May-Grünwald-Giemsa/Pappenheim stain · brightfield microscopy, 40× oil immersion · bone marrow smear:
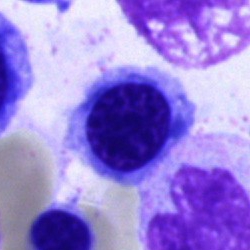 The classification is normoblast.